Bone marrow smear; 250×250:
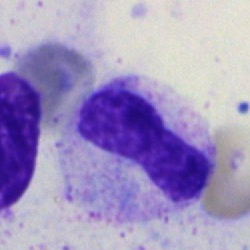
Classification: metamyelocyte.